Bone marrow smear.
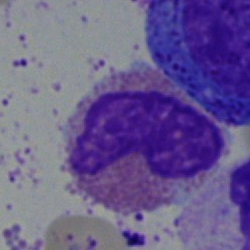Specimen: bone marrow aspirate smear.
Cell type: eosinophilic granulocyte.
Lineage: myeloid.